Bone marrow smear:
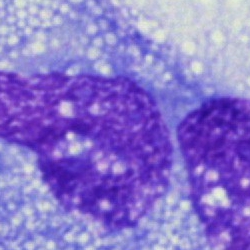
Morphological class — artifact.